Bone marrow smear — 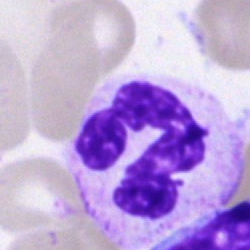
This is a polymorphonuclear neutrophil.